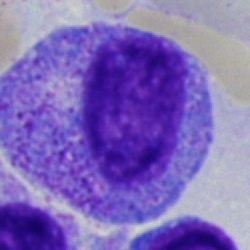 Classification = promyelocyte.